Bone marrow aspirate smear — 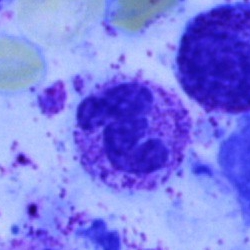 Specimen: bone marrow smear.
Cell type: segmented neutrophil.